Pappenheim-stained. Bone marrow smear. 250×250:
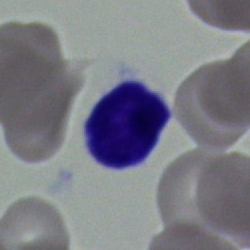
Showing a lymphocyte.